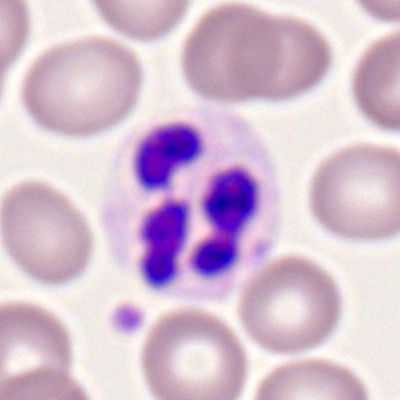
Single-cell crop from a peripheral blood smear: segmented neutrophil.